Peripheral blood film — 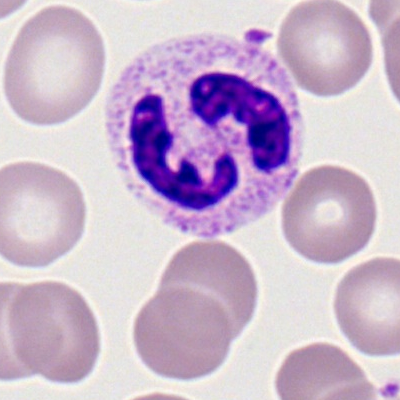Morphology — segmented neutrophil.